Bone marrow aspirate smear — 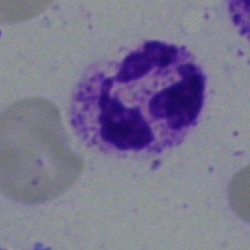 Impression — neutrophil (segmented).